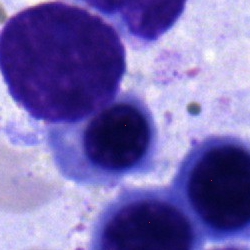
Impression — normoblast.